Bone marrow smear: 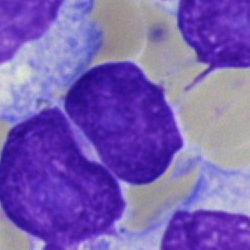

Cell type — artifact.